250×250; bone marrow aspirate smear; single-cell crop: 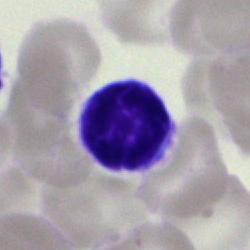Q: Which cell type is shown here?
A: A lymphocyte.